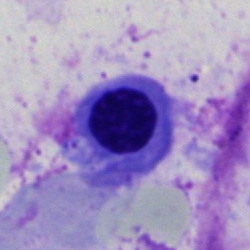 Impression → erythroblast.